Cell of interest centered in the field. May-Grünwald-Giemsa/Pappenheim stain. Bone marrow smear.
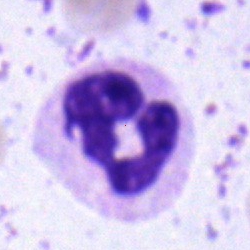 Neutrophil (segmented).